Bone marrow smear — 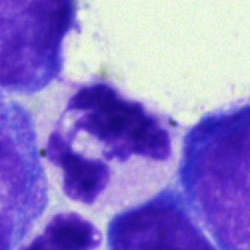Morphology — segmented neutrophil.